Bone marrow smear.
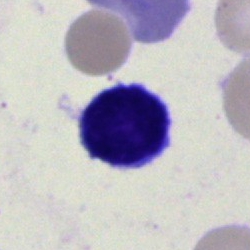
A lymphocyte.